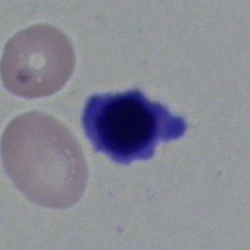Q: What type of cell is this?
A: It is an erythroblast.